Bone marrow aspirate smear:
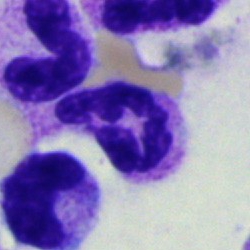

Specimen: bone marrow smear.
Cell: polymorphonuclear neutrophil.
Lineage: myeloid.